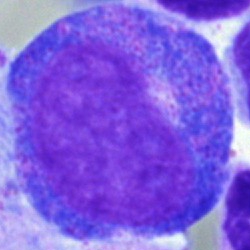Q: What is shown here?
A: It is a progranulocyte.